Bone marrow smear
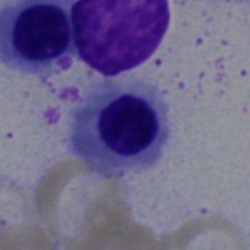

Normoblast.